Bone marrow aspirate smear — 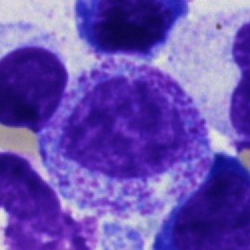Morphological class = myelocyte.